Cropped around one cell. Bone marrow aspirate smear:
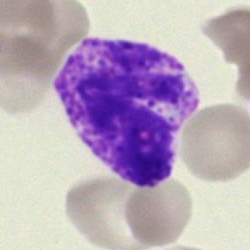
The cell shown is a basophil.